Bone marrow aspirate smear:
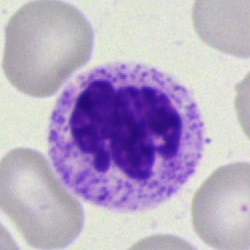
Classification: segmented neutrophil.